Bone marrow aspirate smear.
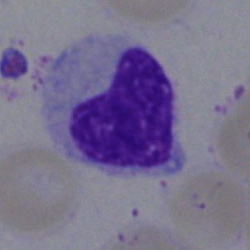Classification = eosinophilic granulocyte.